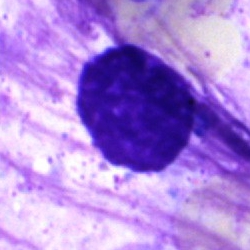
Bone marrow aspirate smear, cell at the center — artefact.